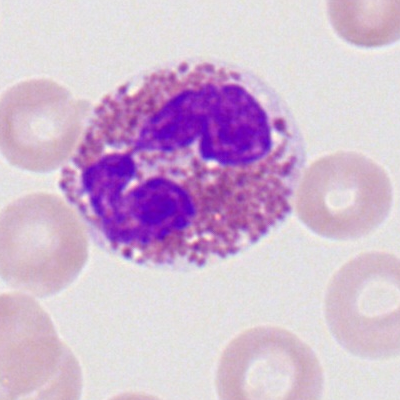
Eosinophil.